Bone marrow aspirate smear:
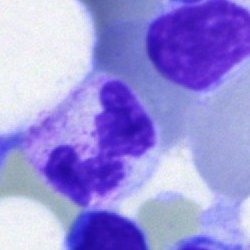 The classification is neutrophil (segmented).